Bone marrow aspirate smear. 250×250 px
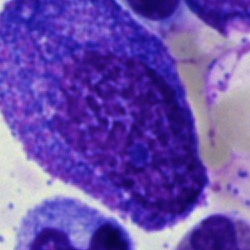 Cell at the center identified as a promyelocyte.